Bone marrow smear; 40× oil immersion — 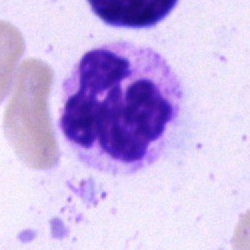
Segmented neutrophil.